250×250; bone marrow smear:
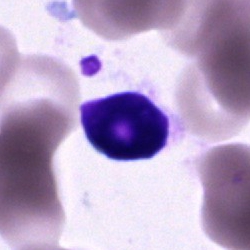 {"cell_type": "unidentifiable cell"}